Bone marrow aspirate smear:
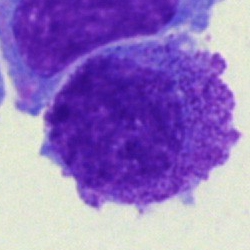
The cell shown is a promyelocyte.